Bone marrow aspirate smear:
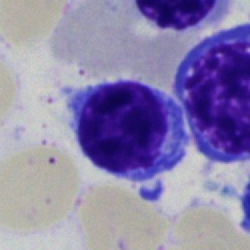

Q: Identify the cell.
A: Lymphocyte.